Peripheral blood film. 100× oil immersion: 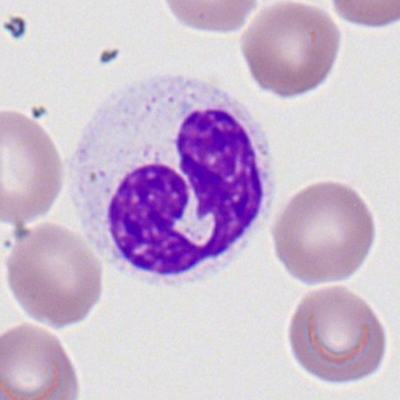Cell type: segmented neutrophil.